Bone marrow aspirate smear — 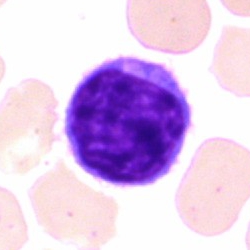Showing a lymphocyte.